May-Grünwald-Giemsa stain; bone marrow smear — 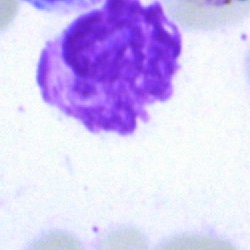
The cell type is artifact.